MGG-stained; bone marrow smear.
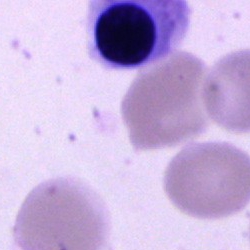 Morphology consistent with an erythroblast.